May-Grünwald-Giemsa stain · cropped around one cell · bone marrow smear: 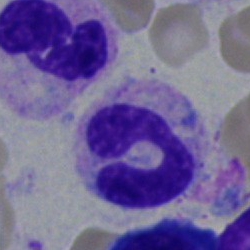
Classification — segmented neutrophil.